Bone marrow aspirate smear: 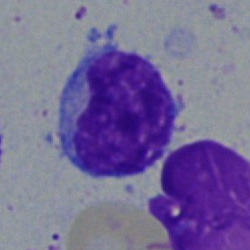

This is a lymphocyte.